Cell of interest centered in the field. Bone marrow aspirate smear: 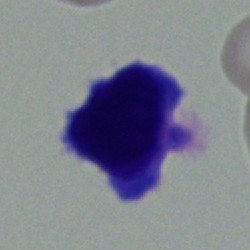 Specimen: bone marrow smear.
Classification: lymphocyte.
Lineage: lymphoid.